Bone marrow smear — 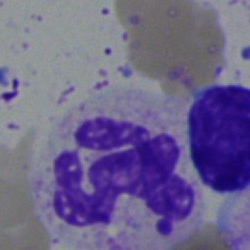 This is a segmented neutrophil.